Romanowsky-stained · M8 digital microscope (Precipoint), 100× oil immersion · peripheral blood smear: 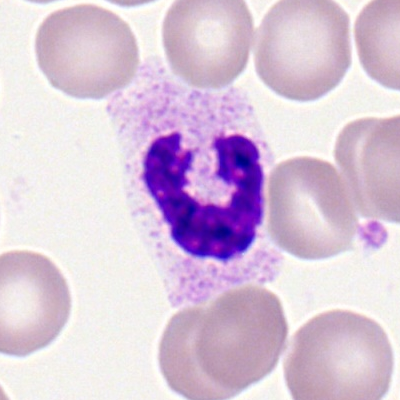 Showing a band neutrophil.